40× objective, oil immersion. Bone marrow smear — 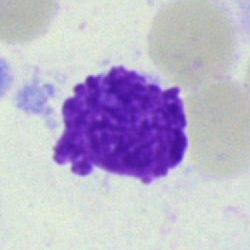Classification — artefact.